Brightfield microscopy, 40× oil immersion; bone marrow smear: 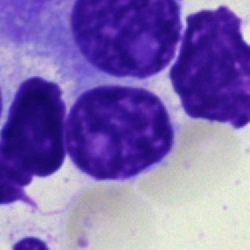The cell type is artifact.